250 by 250 pixels; bone marrow smear:
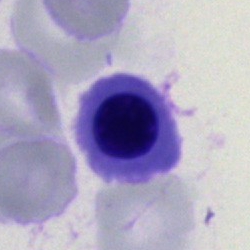Morphology consistent with a nucleated red blood cell.